Brightfield, 40× oil-immersion objective; image size 250×250; bone marrow aspirate smear:
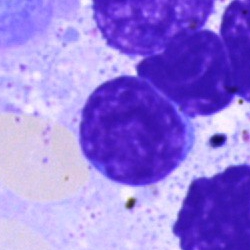 Q: What cell is this?
A: This is an unidentifiable cell.